Bone marrow smear.
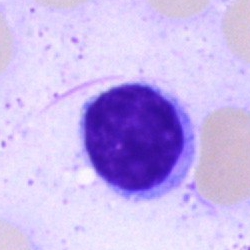Cell at the center identified as a lymphocyte.